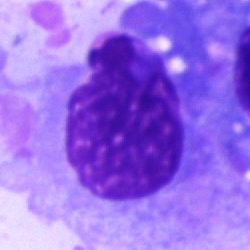Morphological class — plasma cell.